Bone marrow smear.
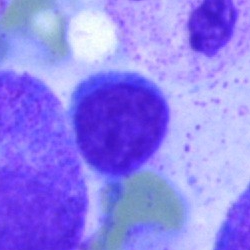Morphology → lymphocyte.